Peripheral blood smear.
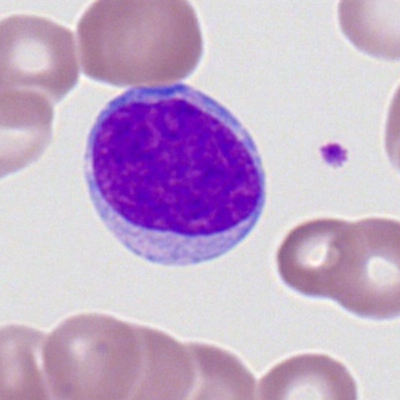
Morphology consistent with a myeloblast.